Peripheral blood film:
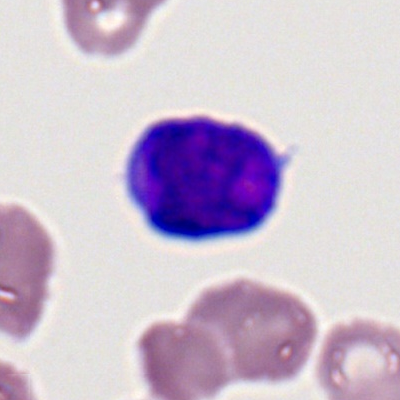 Morphology — lymphocyte.